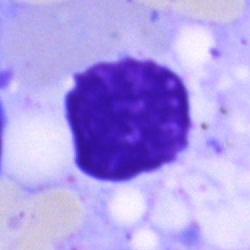
Showing an artefact.